Bone marrow aspirate smear
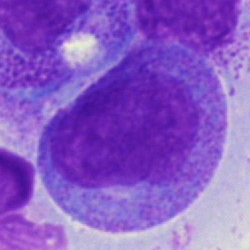 Q: Identify the cell.
A: A progranulocyte.